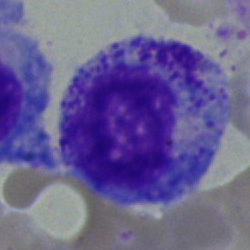{"cell_type": "myelocyte", "lineage": "myeloid"}